Bone marrow aspirate smear — 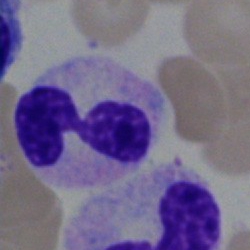 This is a segmented neutrophil.